Pappenheim-stained. Image size 250×250. Bone marrow smear.
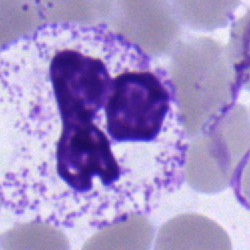

A neutrophil (segmented).